Peripheral blood film: 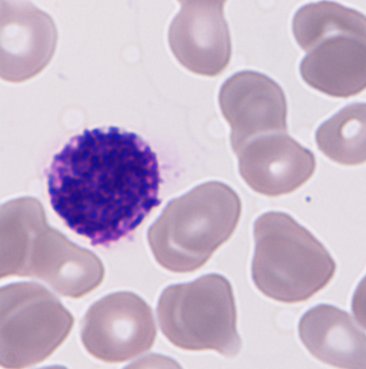 Q: Identify the cell.
A: Basophil.